Bone marrow aspirate smear; 40× objective, oil immersion — 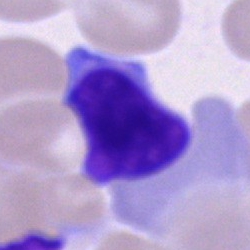

Specimen: bone marrow smear.
Morphological class: lymphocyte.
Lineage: lymphoid.